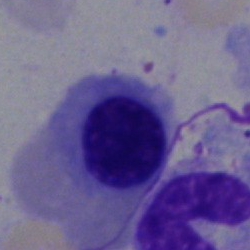
Morphological class = nucleated red blood cell.